Bone marrow aspirate smear; 250×250 px: 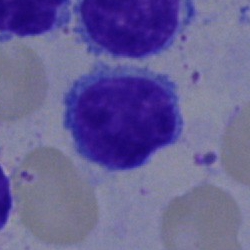

Q: What type of cell is this?
A: A lymphocyte.